Single-cell crop; bone marrow smear:
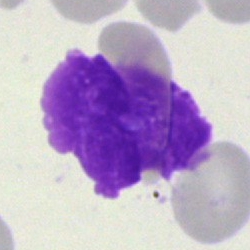Classification = basket cell.